Bone marrow aspirate smear · field centered on one cell
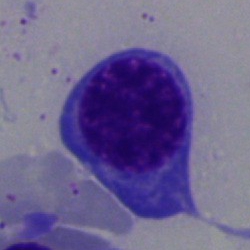Cell type = nucleated red cell.